Brightfield, 40× oil-immersion objective; bone marrow aspirate smear — 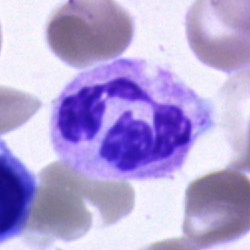

Specimen: bone marrow smear.
Classification: neutrophil (segmented).
Lineage: myeloid.